Bone marrow smear — 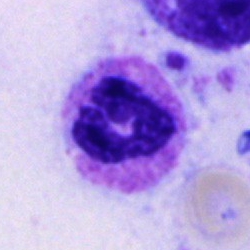The cell shown is a segmented neutrophil.